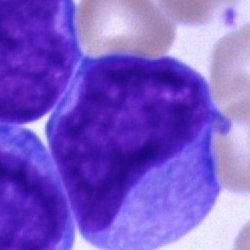
{"cell_type": "blast"}